Brightfield microscopy, 40× oil immersion. Bone marrow smear: 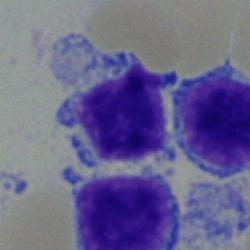

Morphology → lymphocyte.